Bone marrow aspirate smear — 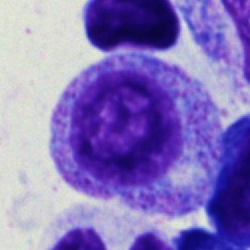Cell at the center identified as a myelocyte.